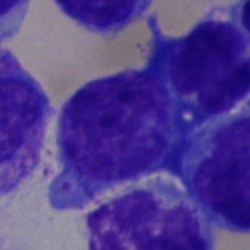
Q: What type of cell is this?
A: It is a blast cell.